Bone marrow aspirate smear:
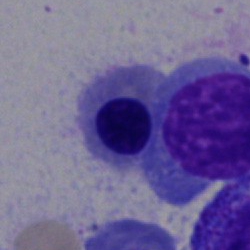

Specimen: bone marrow smear.
Classification: nucleated red cell.